Brightfield microscopy, 40× oil immersion. Bone marrow aspirate smear
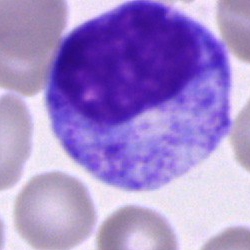

Morphology → progranulocyte.